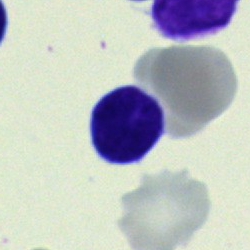 Specimen: bone marrow aspirate smear.
Cell: lymphocyte.
Lineage: lymphoid.